Bone marrow smear.
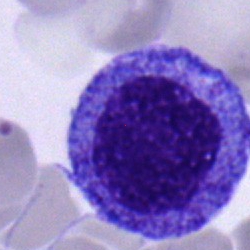Morphological class = promyelocyte.